Single-cell crop; bone marrow aspirate smear; Pappenheim-stained: 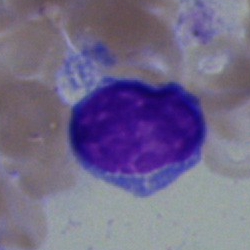
Specimen: bone marrow aspirate smear.
Classification: blast.